Bone marrow smear; 250×250 px
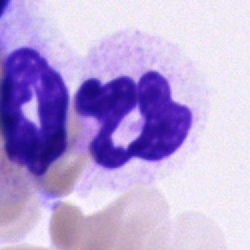

Morphology — polymorphonuclear neutrophil.